Peripheral blood film · cell of interest centered in the field · image size 400×400:
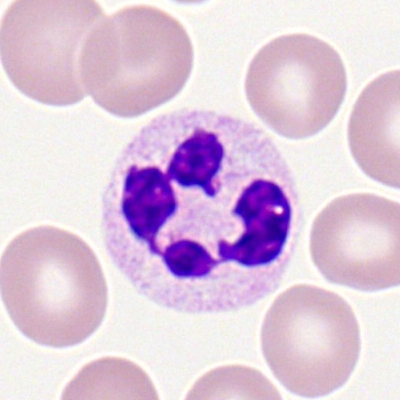The morphological class is polymorphonuclear neutrophil.